Bone marrow smear. 40× oil immersion. MGG-stained.
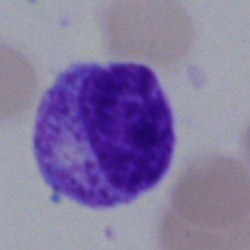 {"cell_type": "myelocyte"}